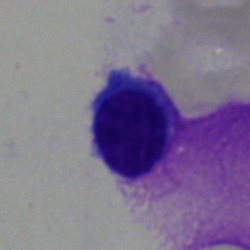Impression → lymphocyte.